Bone marrow smear:
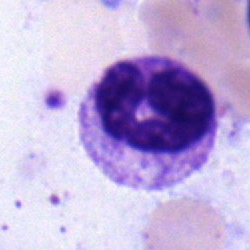 Morphology — band-form neutrophil.